Bone marrow aspirate smear
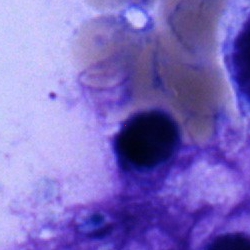Cell — lymphocyte.